Peripheral blood smear · 360×363
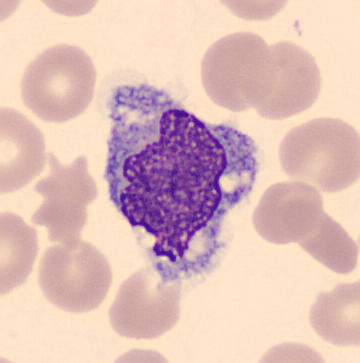
Identified as a monocyte.